Bone marrow aspirate smear
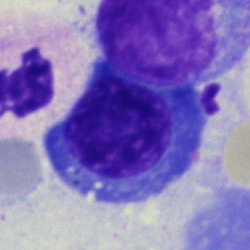Cell type: normoblast.